Romanowsky stain · peripheral blood film.
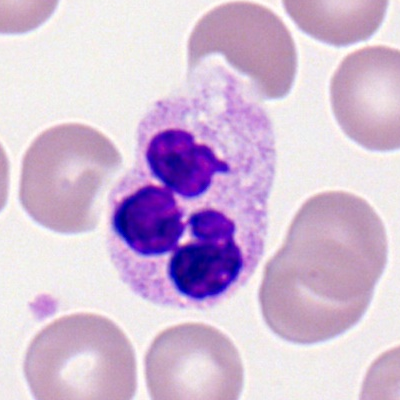 A polymorphonuclear neutrophil.